Brightfield microscopy, 40× oil immersion. Bone marrow aspirate smear. 250×250 px
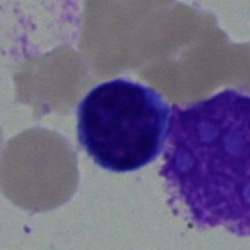
Morphological class: lymphocyte.